Bone marrow smear; brightfield microscopy, 40× oil immersion.
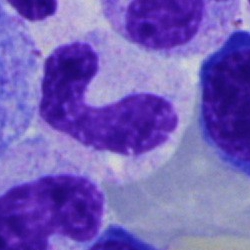 This is a stab cell.